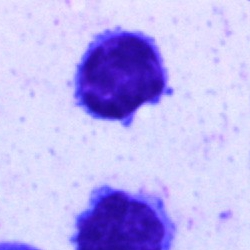 Classification — lymphocyte.